Bone marrow smear; brightfield microscopy, 40× oil immersion — 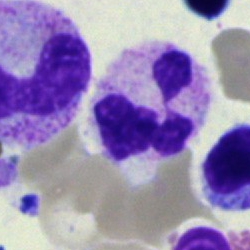 Q: What is the morphological classification of this cell?
A: It is a polymorphonuclear neutrophil.